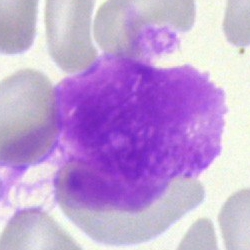 Q: What is shown here?
A: It is a smudge cell.